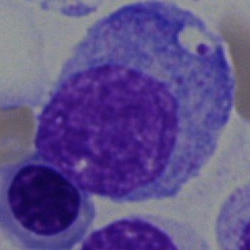
The cell shown is a progranulocyte.